Bone marrow smear; May-Grünwald-Giemsa/Pappenheim stain: 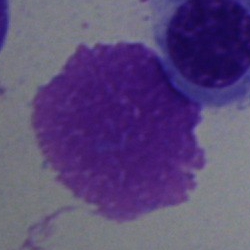
Q: What is shown here?
A: It is an artifact.